Bone marrow smear
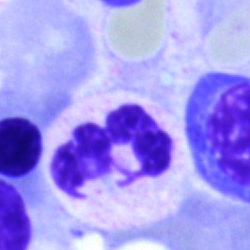
Morphology consistent with a neutrophil (segmented).